Bone marrow smear: 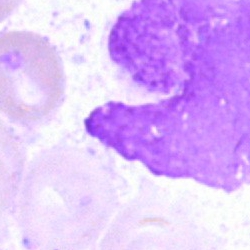Impression → artifact.